Bone marrow aspirate smear · field centered on one cell:
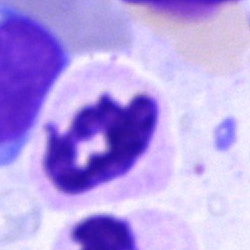 Specimen: bone marrow smear.
Cell type: polymorphonuclear neutrophil.
Lineage: myeloid.